Brightfield microscopy, 40× oil immersion. Bone marrow smear — 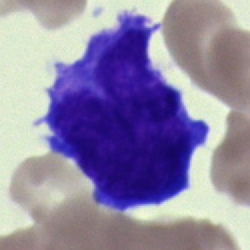
The cell shown is a blast.